Bone marrow smear.
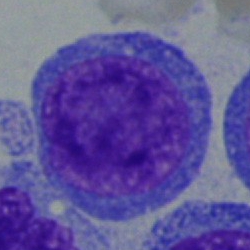Blast.